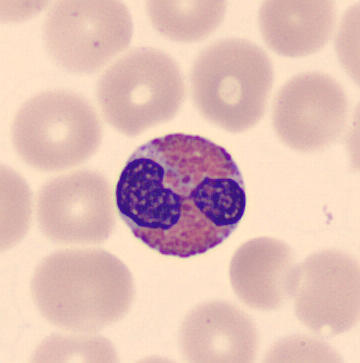
Image: Peripheral blood film; single-cell crop. Q: What is shown here?
A: An eosinophil.